Peripheral blood film; 400 by 400 pixels; field centered on one cell:
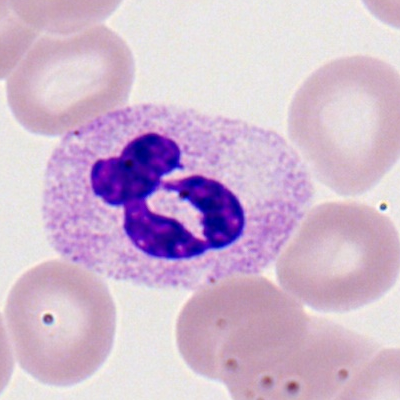
Morphology consistent with a polymorphonuclear neutrophil.